Bone marrow smear — 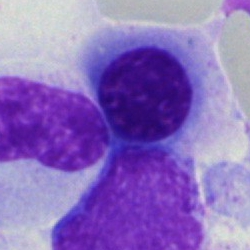 Morphology consistent with a nucleated red blood cell.